Peripheral blood smear · Romanowsky stain
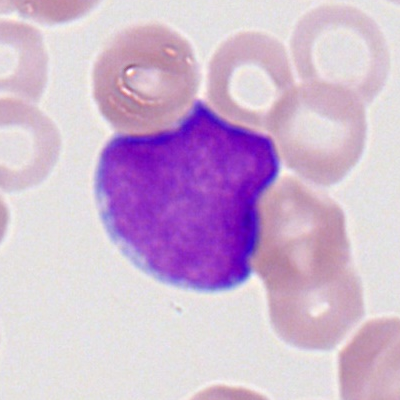 Q: Identify the cell.
A: This is a myeloblast.